Bone marrow aspirate smear:
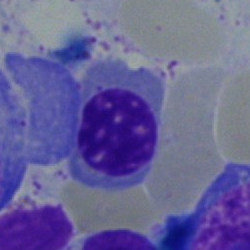 Cell type: normoblast.